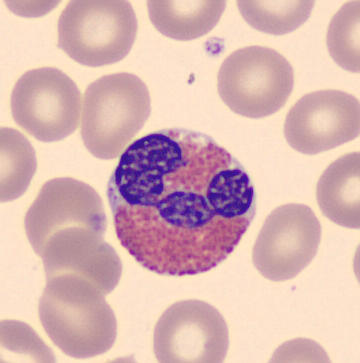Specimen: peripheral blood smear.
Cell: eosinophil.
Lineage: myeloid.